Bone marrow aspirate smear — 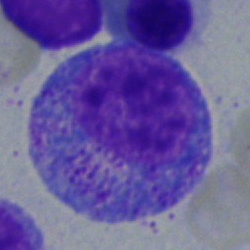
A promyelocyte.